May-Grünwald-Giemsa/Pappenheim stain · bone marrow smear — 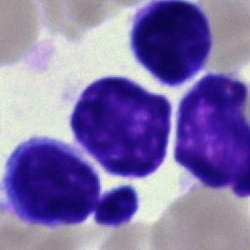 Q: What type of cell is this?
A: A lymphocyte.